MGG-stained · bone marrow smear · 40× oil immersion — 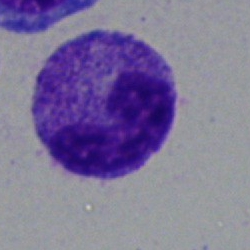
A stab cell.